Bone marrow aspirate smear; cell of interest centered in the field — 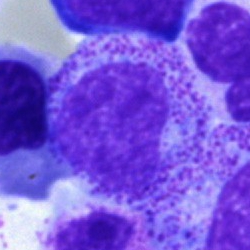 Q: Which cell type is shown here?
A: A myelocyte.